Brightfield, 40× oil-immersion objective. Bone marrow smear: 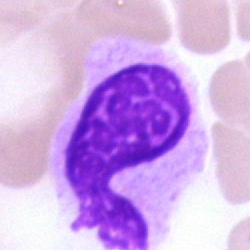

Cell = artefact.